Cropped around one cell; bone marrow smear — 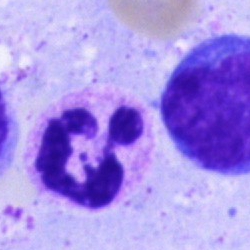Segmented neutrophil.